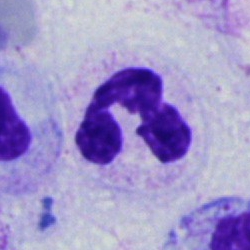
Cell type = polymorphonuclear neutrophil.